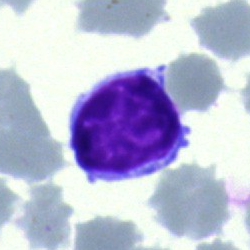
Q: Which cell type is shown here?
A: Lymphocyte.